Bone marrow aspirate smear.
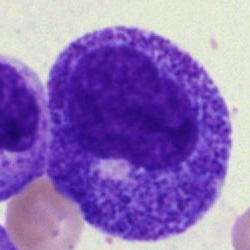

The cell type is myelocyte.